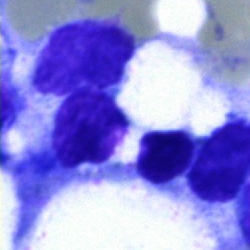 This is an artifact.